Bone marrow smear. Brightfield microscopy, 40× oil immersion
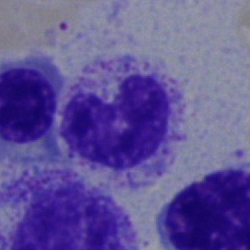Specimen: bone marrow aspirate smear.
Classification: band neutrophil.
Lineage: myeloid.